Bone marrow smear.
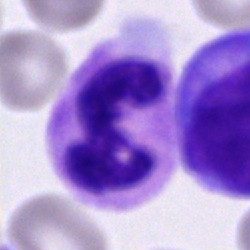
{"cell_type": "neutrophil (segmented)"}